Bone marrow aspirate smear: 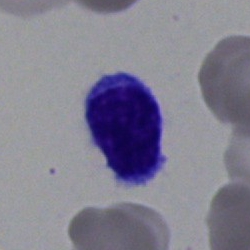 Q: What type of cell is this?
A: A lymphocyte.